Peripheral blood film.
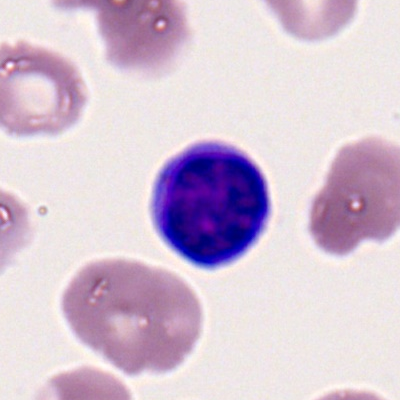

Cell: lymphocyte.